Bone marrow aspirate smear — 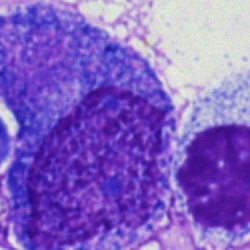Showing a progranulocyte.